Bone marrow aspirate smear. 40× oil immersion — 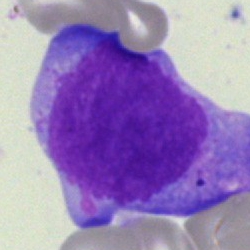

Morphology — blast cell.